Peripheral blood film. 400×400.
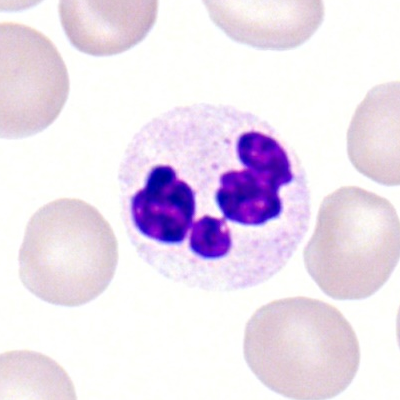

Morphology consistent with a neutrophil (segmented).